Bone marrow aspirate smear: 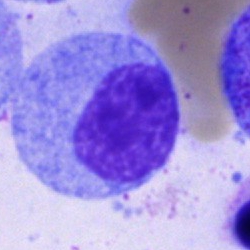
Specimen: bone marrow smear.
Cell: progranulocyte.
Lineage: myeloid.